Peripheral blood film
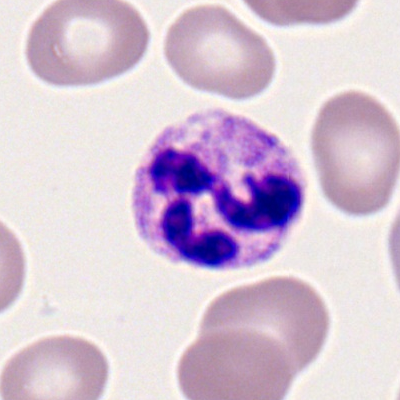

{"cell_type": "neutrophil (segmented)"}